Pappenheim-stained · bone marrow smear.
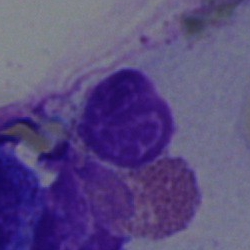Impression — eosinophil.